Peripheral blood smear:
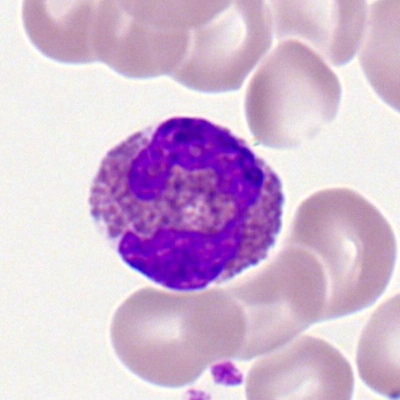

Impression → eosinophilic granulocyte.